Peripheral blood film — 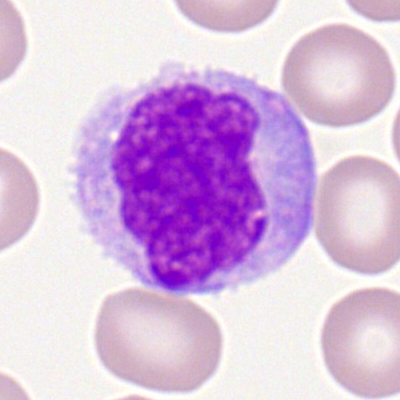

Cell type = monocyte.